Peripheral blood smear. 360×363 — 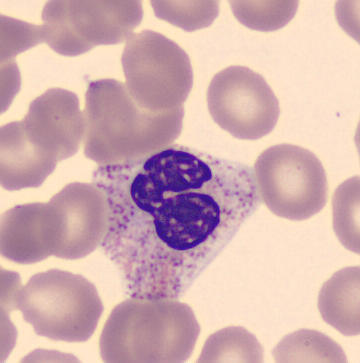Classification — neutrophil (segmented).